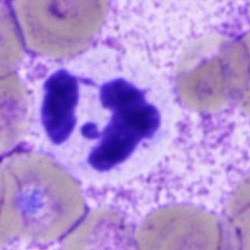Q: Identify the cell.
A: This is a neutrophil (segmented).